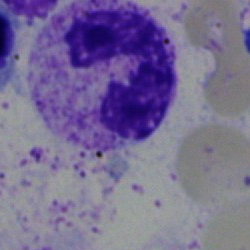

A neutrophil (band).